Bone marrow smear · image size 250×250.
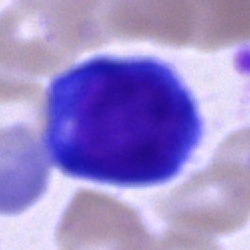

Q: What is the morphological classification of this cell?
A: It is a proerythroblast.